Bone marrow aspirate smear
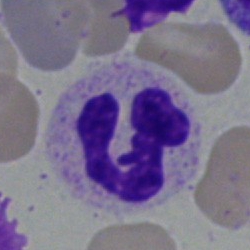 The cell type is polymorphonuclear neutrophil.